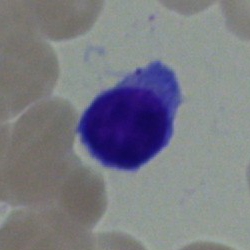
Morphology → lymphocyte.